Bone marrow aspirate smear. 250 by 250 pixels — 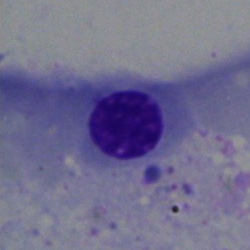
Classification: nucleated red blood cell.